Peripheral blood film
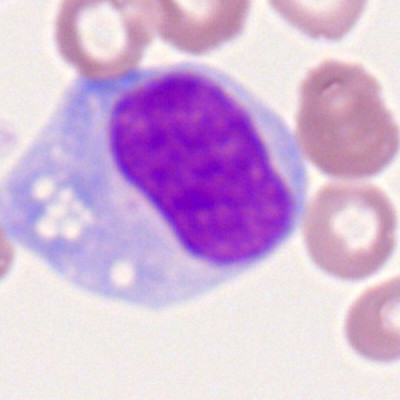
Morphological class: monocyte.